Bone marrow aspirate smear. Single-cell crop
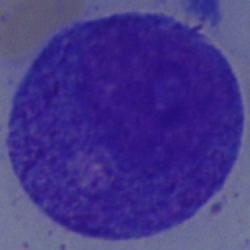

A promyelocyte.